Bone marrow aspirate smear: 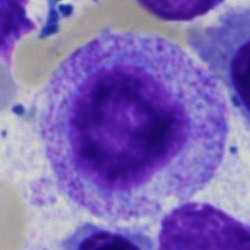
Specimen: bone marrow aspirate smear.
Classification: progranulocyte.
Lineage: myeloid.